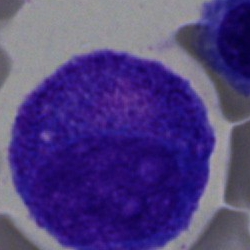
Q: What type of cell is this?
A: Promyelocyte.